Bone marrow smear
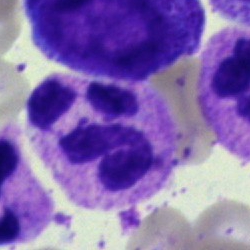
Specimen: bone marrow aspirate smear.
Morphological class: polymorphonuclear neutrophil.
Lineage: myeloid.